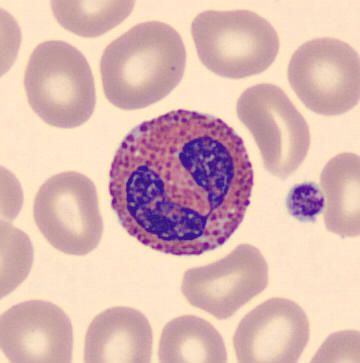

Q: What type of cell is this?
A: Eosinophil.